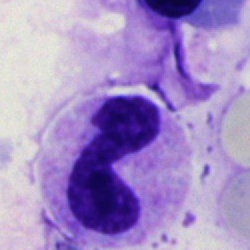 Q: Identify the cell.
A: It is a neutrophil (segmented).